250 by 250 pixels; 40× objective, oil immersion; bone marrow aspirate smear — 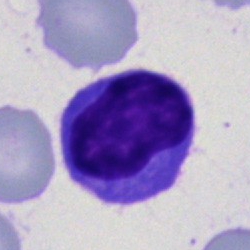Specimen: bone marrow smear.
Cell: lymphocyte.
Lineage: lymphoid.